Bone marrow smear.
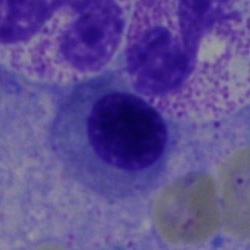 Q: What is shown here?
A: Normoblast.